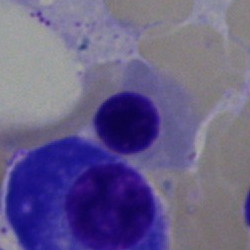 Impression — nucleated red blood cell.